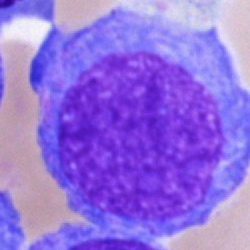 Morphology consistent with a blast.